Bone marrow smear:
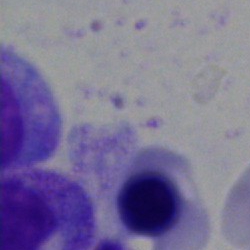 Impression — nucleated red cell.